40× oil immersion · bone marrow aspirate smear — 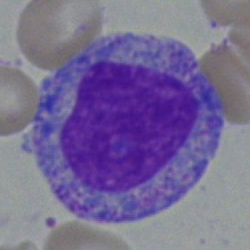
Cell type — myelocyte.